250×250 px. Bone marrow aspirate smear.
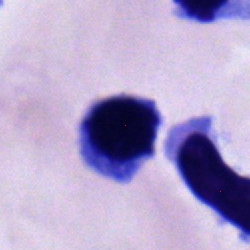Q: What is shown here?
A: This is a normoblast.